Bone marrow smear: 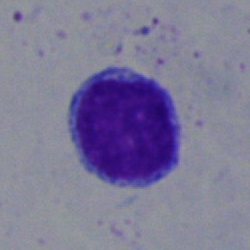

Impression → lymphocyte.